Romanowsky-type stain; M8 digital microscope (Precipoint), 100× oil immersion; peripheral blood smear — 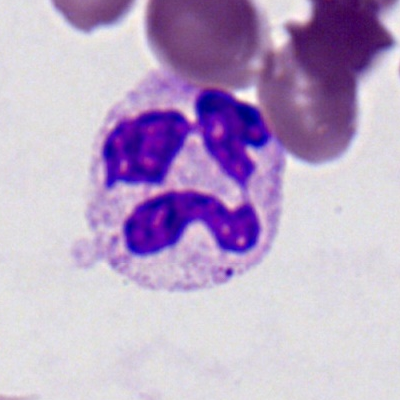{"cell_type": "neutrophil (segmented)"}